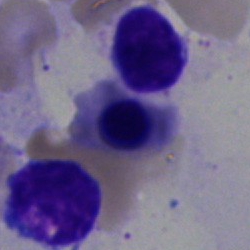
The cell is nucleated red cell.